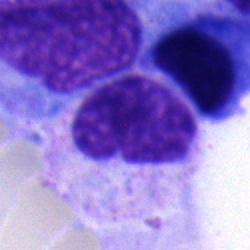

Morphology consistent with a band-form neutrophil.